400 by 400 pixels; peripheral blood film: 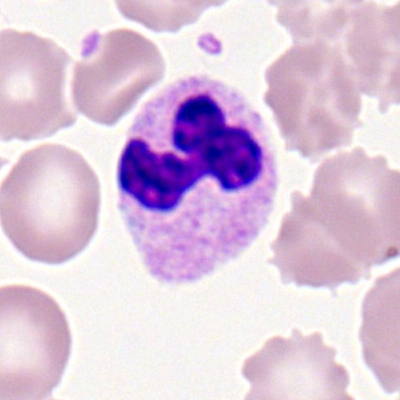

Q: What is shown here?
A: A neutrophil (segmented).